Bone marrow aspirate smear — 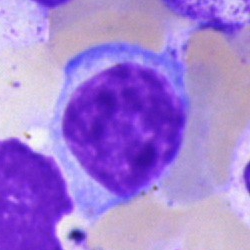

Classification — lymphocyte.